Bone marrow aspirate smear:
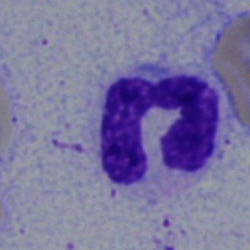

The morphological class is band-form neutrophil.